Bone marrow smear · 250×250 px · Pappenheim-stained
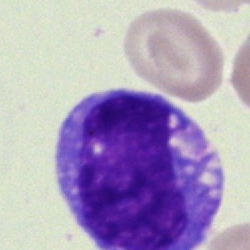 Morphology — blast.